May-Grünwald-Giemsa/Pappenheim stain. Bone marrow smear. Image size 250×250:
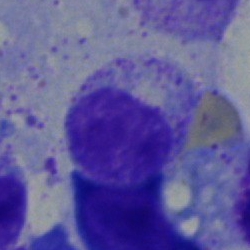
Impression → myelocyte.